Bone marrow aspirate smear · 40× objective, oil immersion.
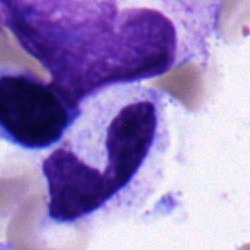
Q: What is shown here?
A: A lymphocyte.